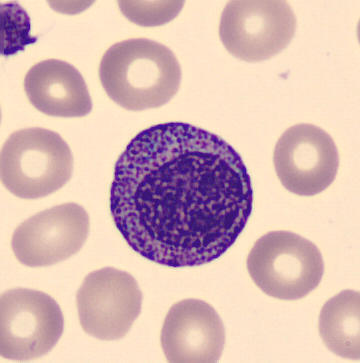 Preparation: Field centered on one cell. Peripheral blood film.
Cell — promyelocyte.